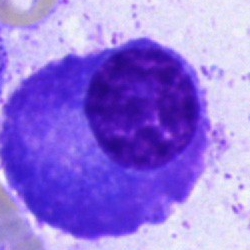 Specimen: bone marrow aspirate smear.
Classification: plasmacyte.